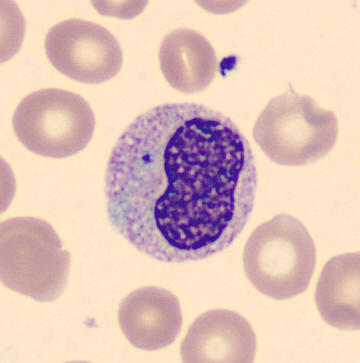
A metamyelocyte.

Image: Peripheral blood smear; CellaVision DM96 digital cell image.